Cropped around one cell · 40× objective, oil immersion · bone marrow aspirate smear: 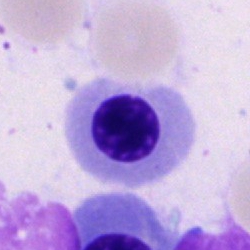Q: What cell is this?
A: This is a normoblast.